Peripheral blood film; cropped around one cell: 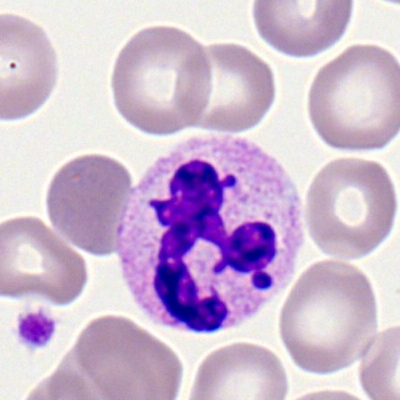Q: What type of cell is this?
A: It is a segmented neutrophil.